Peripheral blood smear · 400×400:
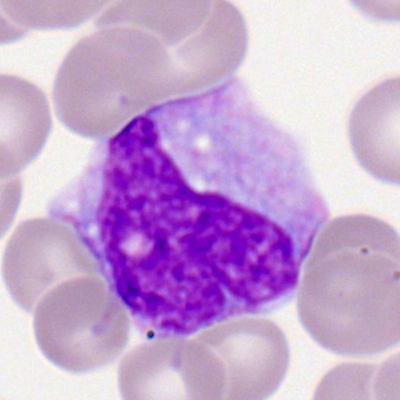Morphology — monocyte.